Bone marrow smear. Field centered on one cell:
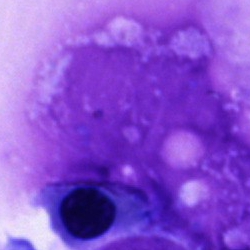Showing an artefact.